Bone marrow smear — 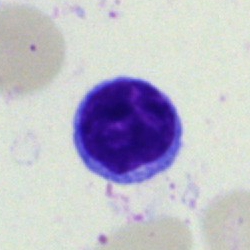 Cell — lymphocyte.